MGG-stained; bone marrow smear
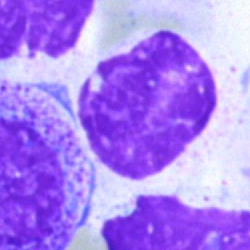{"cell_type": "artefact"}